Peripheral blood film.
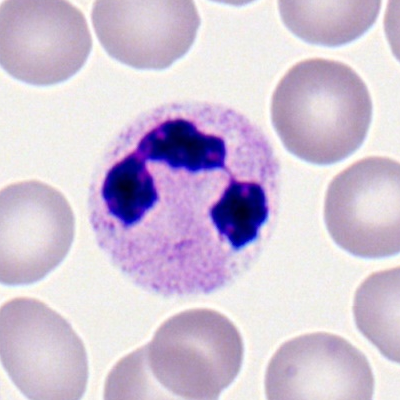Impression → polymorphonuclear neutrophil.